Bone marrow aspirate smear — 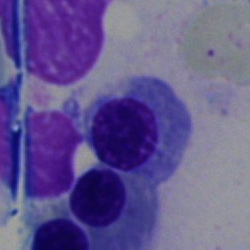

Cell at the center identified as a normoblast.